Bone marrow aspirate smear · image size 250×250 · Pappenheim-stained.
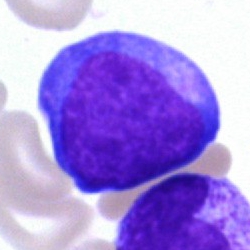Impression → blast.